Bone marrow smear · cell of interest centered in the field · MGG-stained — 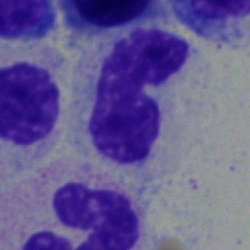 Specimen: bone marrow smear.
Classification: band-form neutrophil.